Bone marrow smear: 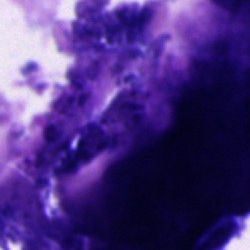
Morphology → artifact.